Bone marrow smear; field centered on one cell:
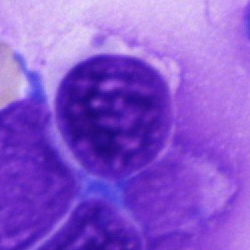 Q: What is shown here?
A: It is an artifact.